Bone marrow smear · cell of interest centered in the field — 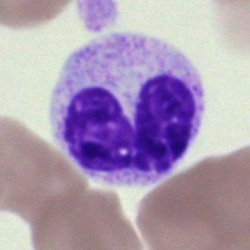
The morphological class is neutrophil (band).